May-Grünwald-Giemsa/Pappenheim stain · bone marrow smear.
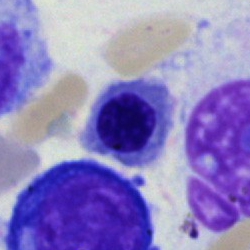Morphological class: nucleated red blood cell.